Bone marrow smear: 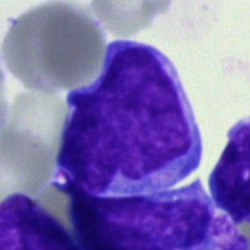
{"cell_type": "blast"}